250 by 250 pixels · bone marrow aspirate smear · brightfield microscopy, 40× oil immersion:
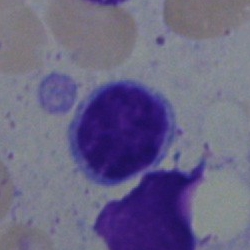

The classification is lymphocyte.